Bone marrow smear; 250×250 px.
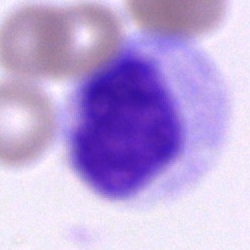

This is an unidentifiable cell.